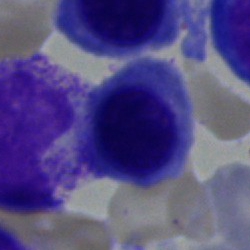
Bone marrow aspirate smear, cell at the center — nucleated red cell.